Bone marrow aspirate smear; image size 250×250: 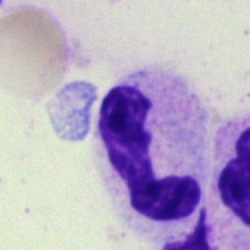
This is a neutrophil (segmented).